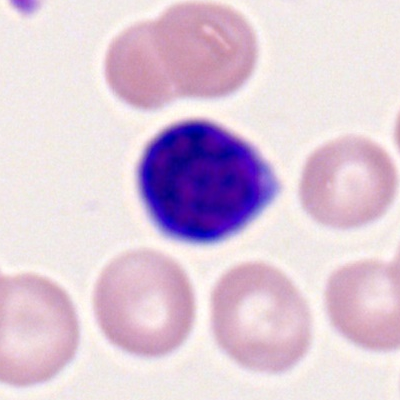Q: Which cell type is shown here?
A: A lymphocyte.